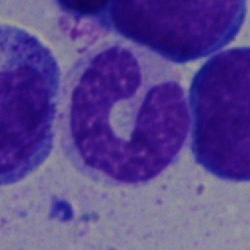

A band neutrophil.